Bone marrow smear — 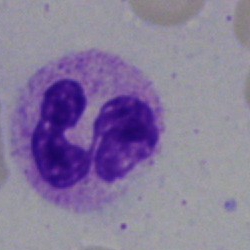
Cell — segmented neutrophil.